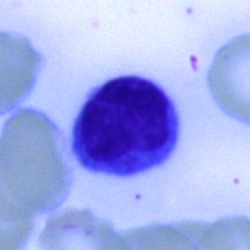
Q: What type of cell is this?
A: It is a lymphocyte.